Bone marrow smear · May-Grünwald-Giemsa stain · cropped around one cell — 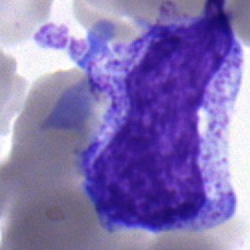 Cell at the center identified as a progranulocyte.